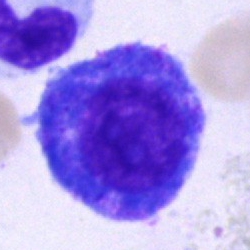The cell type is promyelocyte.